Bone marrow aspirate smear:
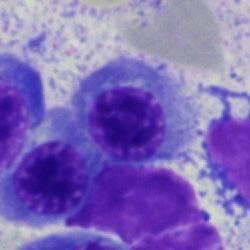 The morphological class is nucleated red blood cell.